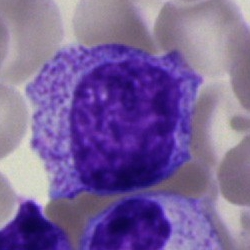 This is a myelocyte.